Bone marrow smear · 250×250 px.
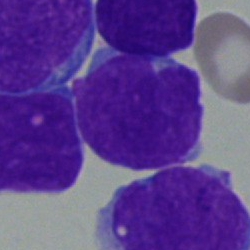 {"cell_type": "blast cell"}